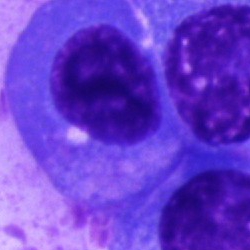
{"cell_type": "plasma cell", "lineage": "lymphoid"}